Image size 250×250 · bone marrow aspirate smear
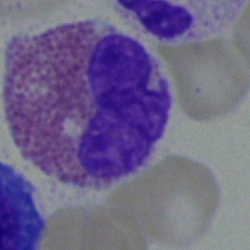

{"cell_type": "eosinophilic granulocyte"}